Bone marrow aspirate smear · 250 by 250 pixels · 40× objective, oil immersion.
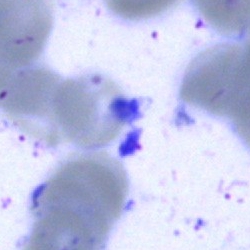Cell — blast.